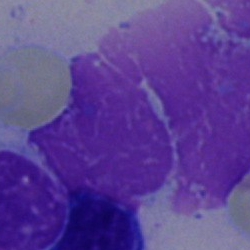

Q: What is shown here?
A: This is an artifact.